Bone marrow smear:
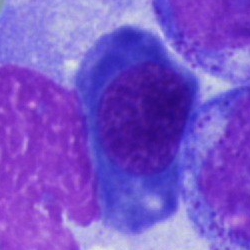
Specimen: bone marrow smear.
Cell: nucleated red cell.
Lineage: erythroid.